Bone marrow aspirate smear; 250×250 — 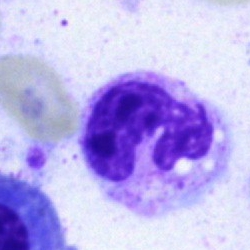Specimen: bone marrow smear.
Cell: polymorphonuclear neutrophil.